Bone marrow aspirate smear. 250×250 — 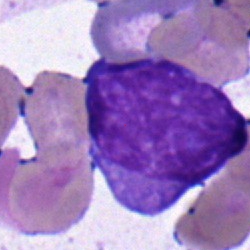

The classification is lymphocyte.